Bone marrow aspirate smear:
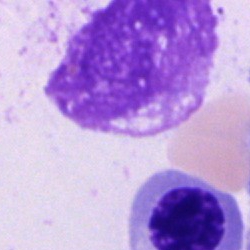

Q: What is shown here?
A: An artifact.